Cropped around one cell; image size 250×250; bone marrow smear:
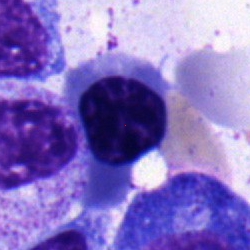 Q: What cell is this?
A: An erythroblast.